Bone marrow aspirate smear; 250×250 — 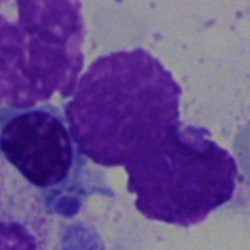

Q: What is shown here?
A: Artifact.